Bone marrow smear. Cell of interest centered in the field. 40× oil immersion:
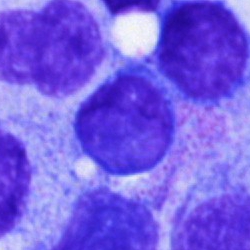Impression → lymphocyte.